Bone marrow aspirate smear — 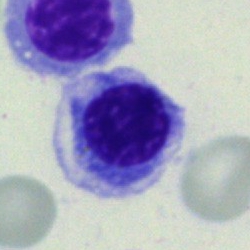Showing a nucleated red cell.